Bone marrow smear. Pappenheim-stained — 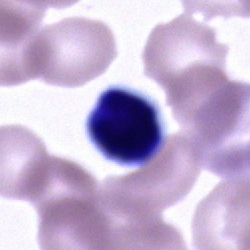

Showing an unidentifiable cell.